40× objective, oil immersion. Bone marrow aspirate smear
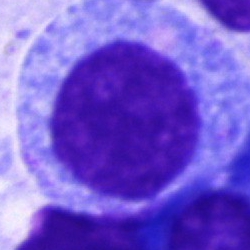
The cell type is promyelocyte.